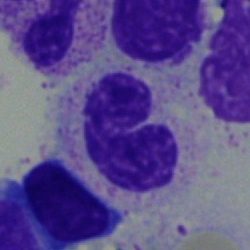 Impression — stab cell.